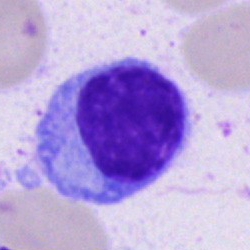
Bone marrow aspirate smear, cell at the center — plasmacyte.